Bone marrow smear
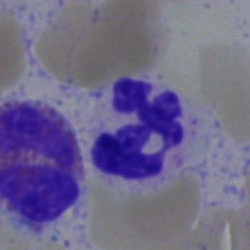

Q: What cell is this?
A: Segmented neutrophil.